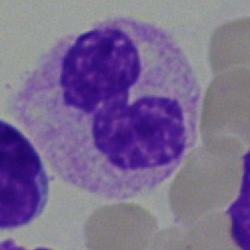Cell at the center identified as a neutrophil (band).